Bone marrow smear · 250×250: 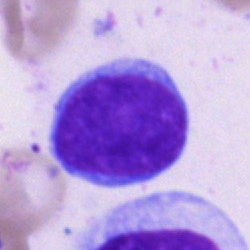

Specimen: bone marrow aspirate smear.
Morphological class: lymphocyte.
Lineage: lymphoid.